MGG-stained; bone marrow aspirate smear.
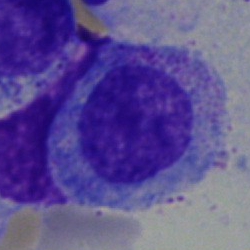 Q: What is shown here?
A: A myelocyte.